Bone marrow smear. Brightfield microscopy, 40× oil immersion — 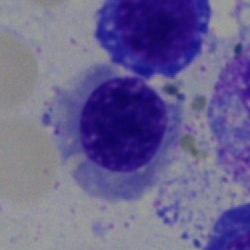Classification = nucleated red blood cell.